Bone marrow smear:
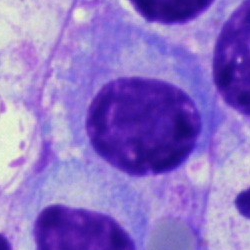Impression — plasma cell.